Bone marrow smear · 250×250 · 40× objective, oil immersion
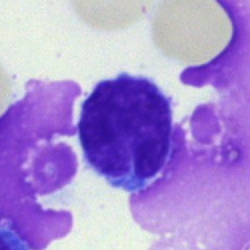A lymphocyte.